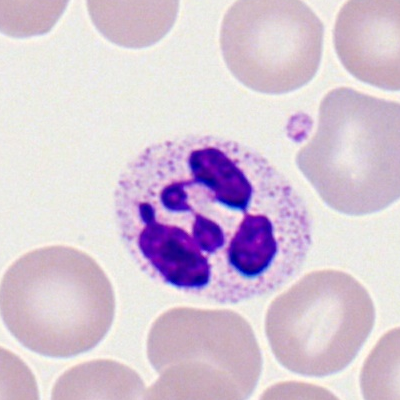
A segmented neutrophil on a peripheral blood smear.